Bone marrow smear:
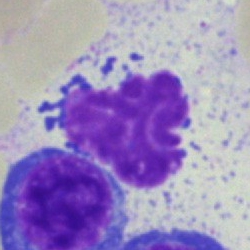The cell is artefact.